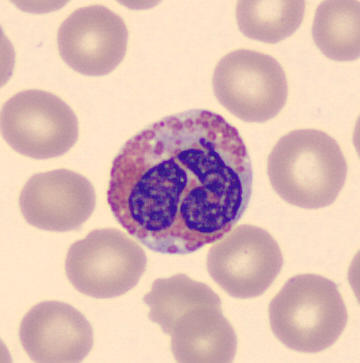 Peripheral blood film.
Q: What is this?
A: This is an eosinophil.